Bone marrow aspirate smear — 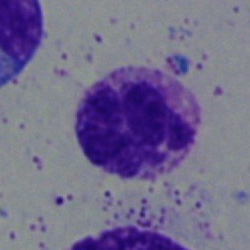

Cell type: neutrophil (segmented).